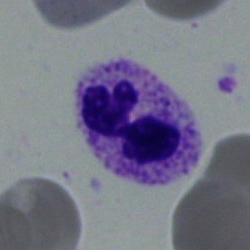 Impression → segmented neutrophil.